Image size 400×400. Peripheral blood film. Romanowsky-type stain:
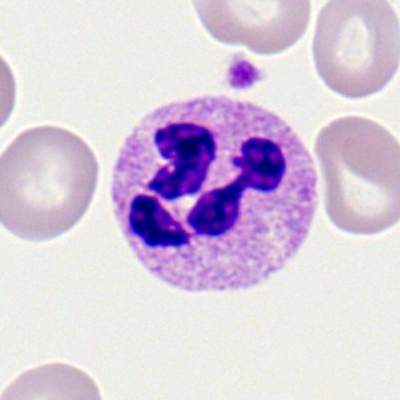The cell shown is a polymorphonuclear neutrophil.